Peripheral blood film. 100× oil immersion, 14.14 px/µm. 400×400 — 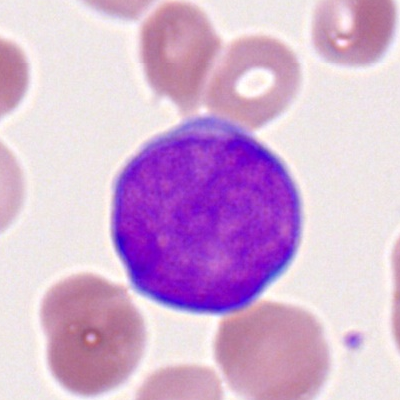Myeloid blast.